Bone marrow smear. 40× oil immersion
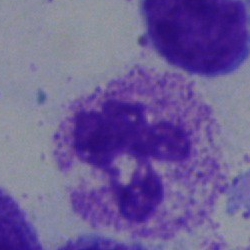Specimen: bone marrow aspirate smear.
Cell type: polymorphonuclear neutrophil.